Field centered on one cell · bone marrow smear · Pappenheim-stained
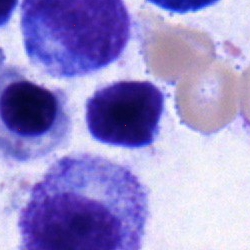 The cell shown is a lymphocyte.